Bone marrow smear; field centered on one cell: 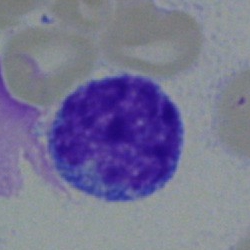

Cell at the center identified as a lymphocyte.